Bone marrow smear · May-Grünwald-Giemsa/Pappenheim stain: 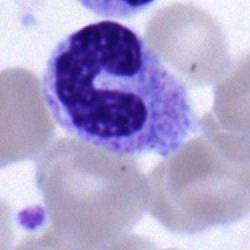

Cell: neutrophil (band).